Bone marrow aspirate smear
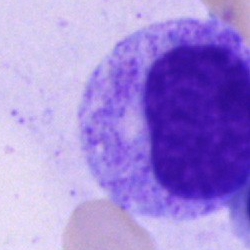

Classification: promyelocyte.